Bone marrow smear.
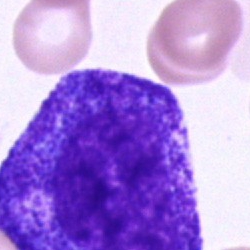Morphology consistent with a promyelocyte.